Bone marrow smear · 250 by 250 pixels: 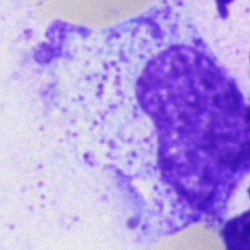
Cell = artifact.